Bone marrow smear.
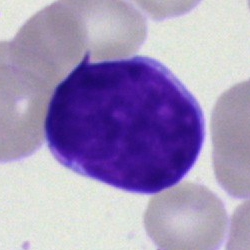
Specimen: bone marrow smear.
Cell type: lymphocyte.